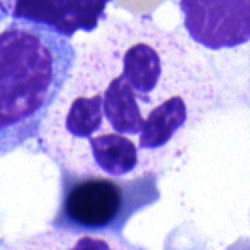

Classification — segmented neutrophil.